40× objective, oil immersion. Bone marrow aspirate smear: 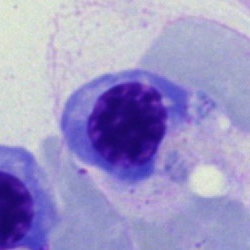 Morphological class: erythroblast.